Bone marrow smear
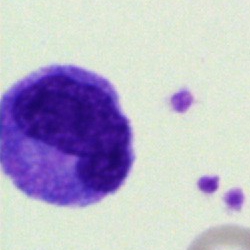

Classification: monocyte.